Bone marrow aspirate smear: 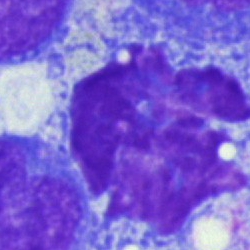

Morphology consistent with an artefact.